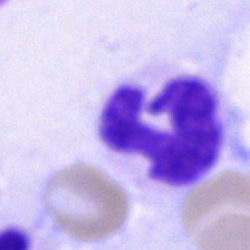Cell type: segmented neutrophil.